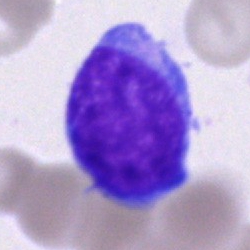

Morphology consistent with a blast cell.